Cell of interest centered in the field. Bone marrow aspirate smear: 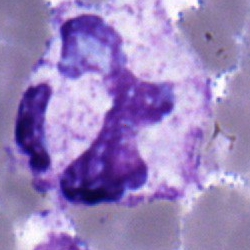

A polymorphonuclear neutrophil.